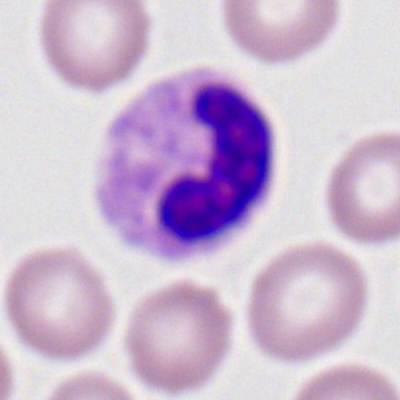 Showing a band-form neutrophil.